40× objective, oil immersion · bone marrow smear: 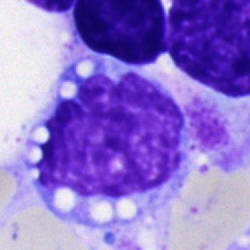
A monocyte.